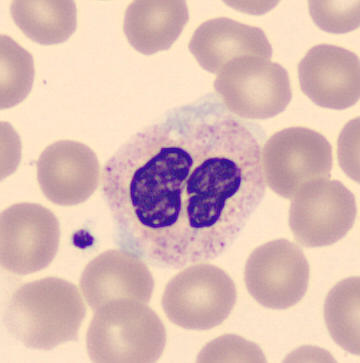

Impression — neutrophil (segmented).